Bone marrow aspirate smear — 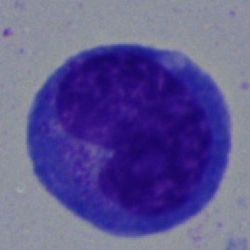

The cell is blast cell.